Single-cell crop. Bone marrow aspirate smear. May-Grünwald-Giemsa stain
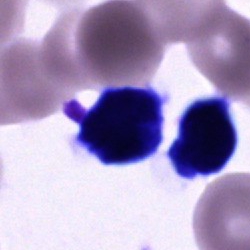
An unidentifiable cell.